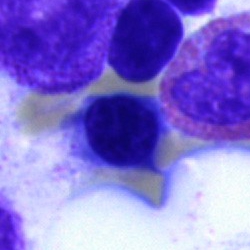The cell type is normoblast.